Peripheral blood film — 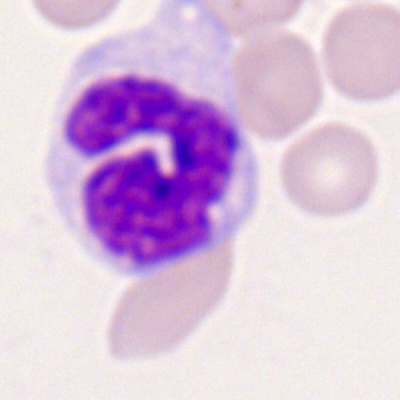 Specimen: peripheral blood film.
Classification: monocyte.
Lineage: myeloid.